Bone marrow aspirate smear · 250×250 px
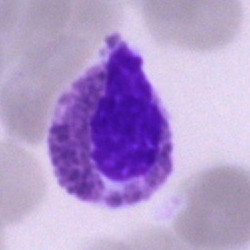

The cell shown is an eosinophilic granulocyte.